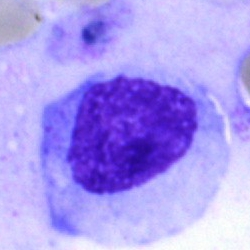

Cell at the center identified as an artifact.